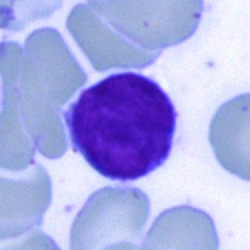The cell type is lymphocyte.